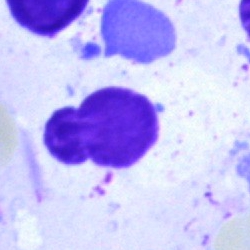

The cell type is artefact.